Bone marrow aspirate smear: 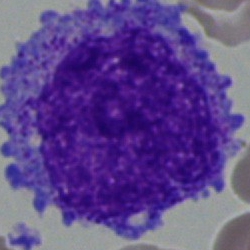
Q: What type of cell is this?
A: It is a progranulocyte.